Bone marrow smear. 40× objective, oil immersion
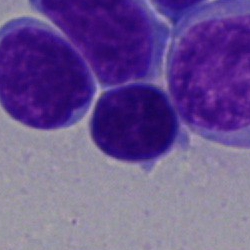
Cell at the center identified as a lymphocyte.